Cropped around one cell. Bone marrow aspirate smear. 250 by 250 pixels
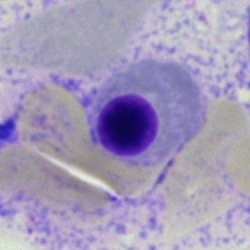 Morphology → normoblast.